Bone marrow aspirate smear:
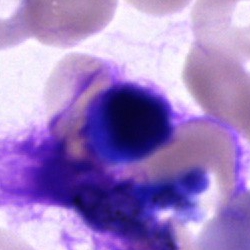

Q: What type of cell is this?
A: It is an unidentifiable cell.